Peripheral blood smear.
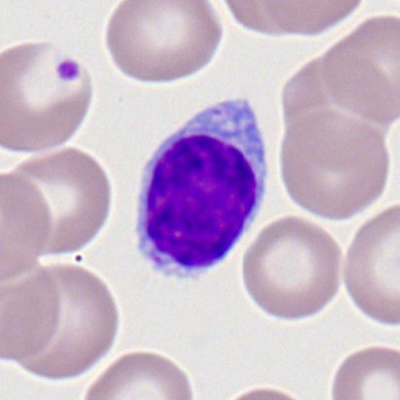
Classification — lymphocyte.